Pappenheim-stained. Bone marrow aspirate smear — 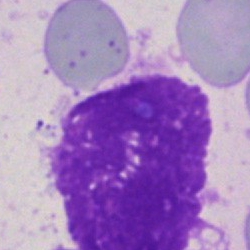

Impression → artifact.